40× objective, oil immersion; image size 250×250; bone marrow aspirate smear
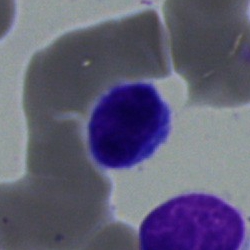 Specimen: bone marrow aspirate smear.
Classification: lymphocyte.